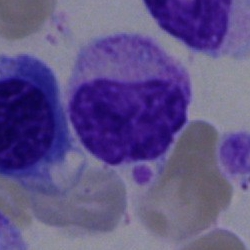 Morphological class: metamyelocyte.